Bone marrow aspirate smear; 250 by 250 pixels
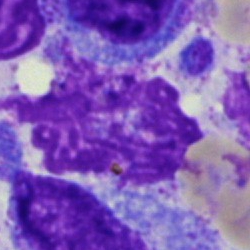 This is an artefact.